Peripheral blood smear
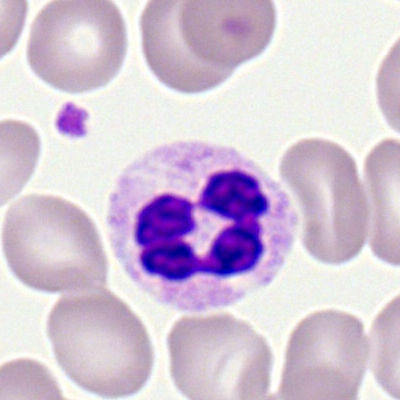 Cell type — polymorphonuclear neutrophil.